Bone marrow aspirate smear
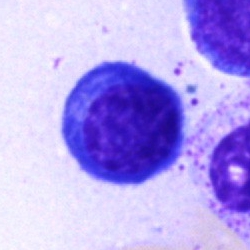 The morphological class is nucleated red cell.